Cell of interest centered in the field; brightfield microscopy, 40× oil immersion; bone marrow smear — 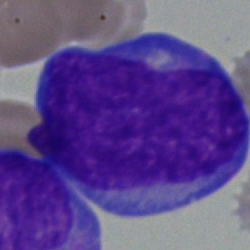

This is a blast.